Peripheral blood film.
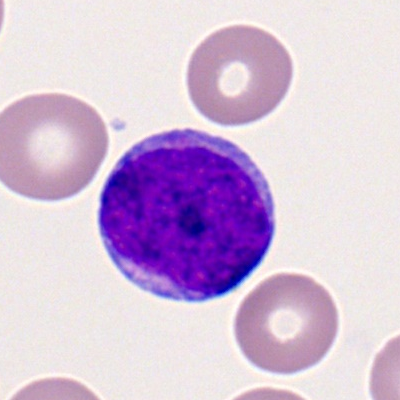Morphological class = myeloid blast.